MGG-stained; bone marrow smear; 250×250 px:
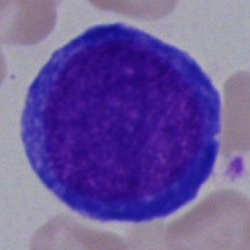 Specimen: bone marrow smear.
Cell type: pronormoblast.
Lineage: erythroid.